Bone marrow aspirate smear
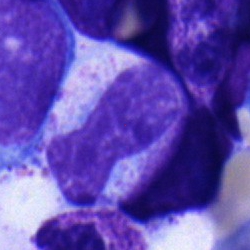Q: What cell is this?
A: Metamyelocyte.